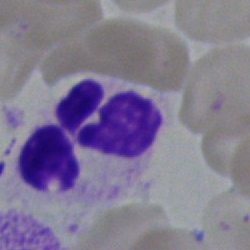
Morphology — neutrophil (segmented).